Bone marrow aspirate smear.
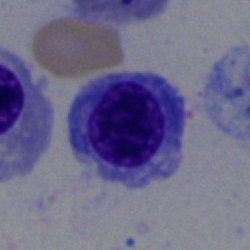
Cell type — nucleated red blood cell.